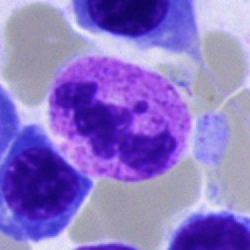 Impression → neutrophil (segmented).